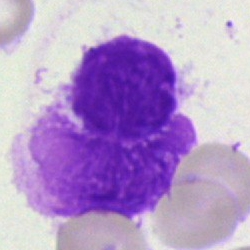
Morphology consistent with an artefact.